Brightfield, 40× oil-immersion objective · MGG-stained · bone marrow smear:
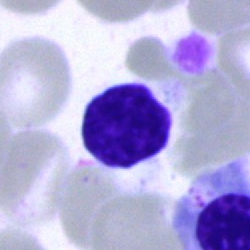

The cell shown is a lymphocyte.